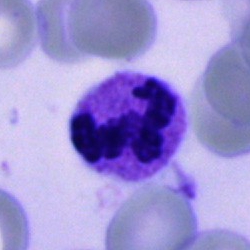

Q: What is shown here?
A: A polymorphonuclear neutrophil.